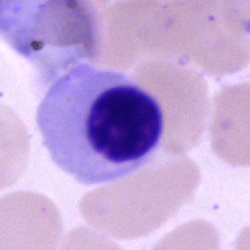
This is an erythroblast.